Brightfield microscopy, 40× oil immersion. Bone marrow aspirate smear:
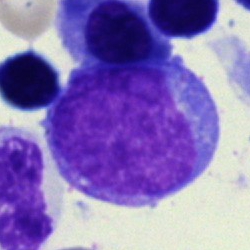Specimen: bone marrow aspirate smear.
Morphological class: blast.